Single-cell crop. Bone marrow smear — 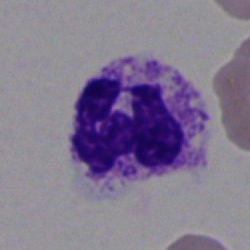
Specimen: bone marrow aspirate smear.
Cell: neutrophil (segmented).